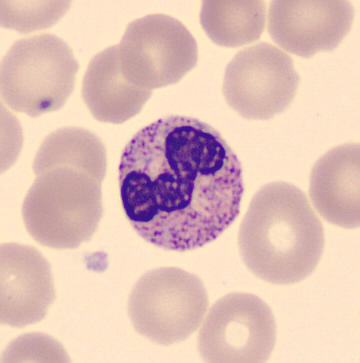
Peripheral blood smear. 360×363.

Identified as a stab cell.